Bone marrow aspirate smear; image size 250×250:
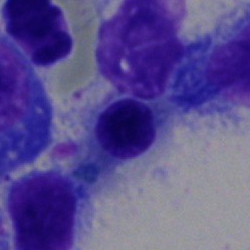 Specimen: bone marrow smear.
Cell type: nucleated red cell.
Lineage: erythroid.